40× objective, oil immersion · bone marrow aspirate smear: 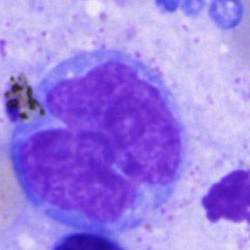

Cell at the center identified as a monocyte.